Image size 400×400; peripheral blood film
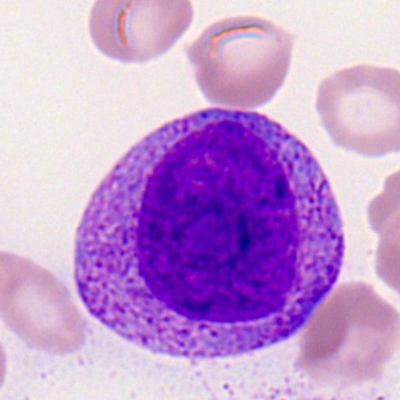The cell type is promyelocyte.